Peripheral blood film — 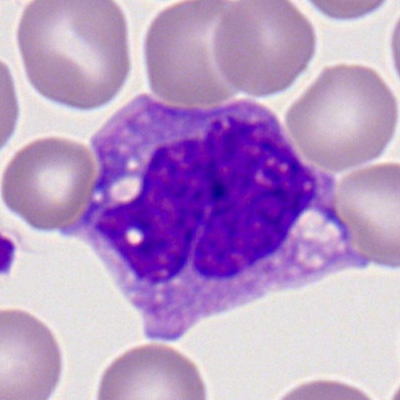

Morphological class = monocyte.